Brightfield microscopy, 40× oil immersion. Bone marrow aspirate smear:
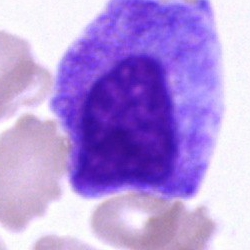Classification — promyelocyte.